Bone marrow smear · Pappenheim-stained:
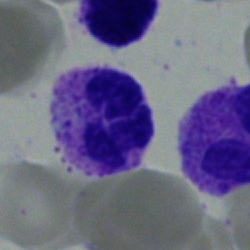

{"cell_type": "polymorphonuclear neutrophil", "lineage": "myeloid"}